Bone marrow aspirate smear:
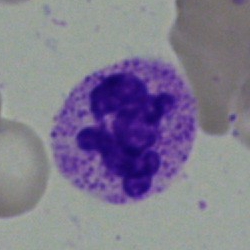
Specimen: bone marrow aspirate smear.
Morphological class: segmented neutrophil.